Bone marrow aspirate smear: 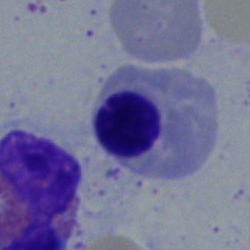
Impression → normoblast.